Bone marrow aspirate smear. Cell of interest centered in the field
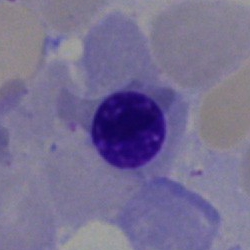

Cell type = nucleated red blood cell.